Bone marrow smear — 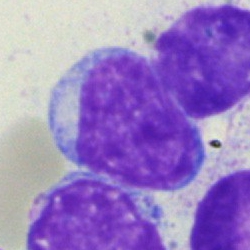
The morphological class is blast.